400×400 px; peripheral blood film — 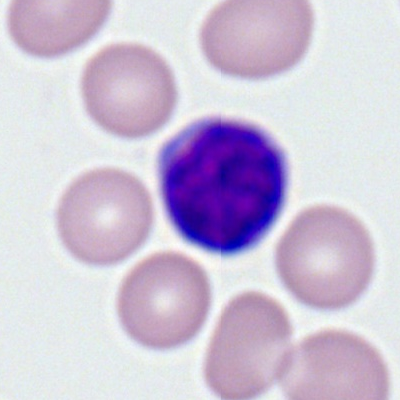 Cell type: lymphocyte.